Bone marrow aspirate smear:
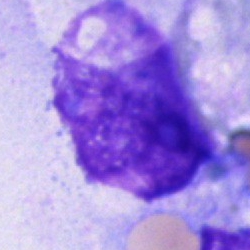This is an artefact.